Bone marrow aspirate smear:
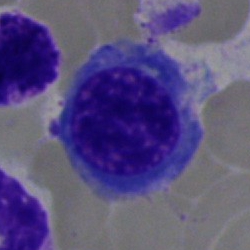

Cell at the center identified as a normoblast.